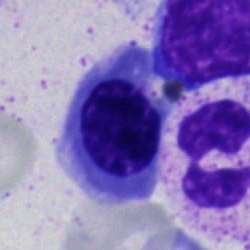{"cell_type": "nucleated red blood cell", "lineage": "erythroid"}